Bone marrow smear — 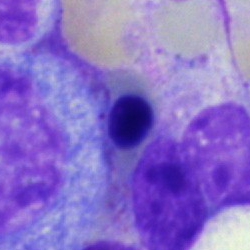The morphological class is normoblast.